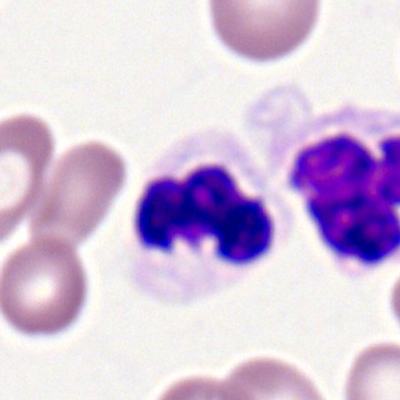 Cell type: neutrophil (segmented).